Pappenheim-stained; bone marrow smear; brightfield, 40× oil-immersion objective
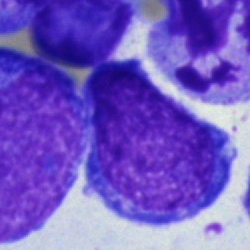
Showing a blast.